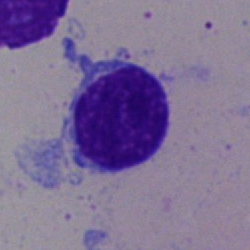
Impression → lymphocyte.